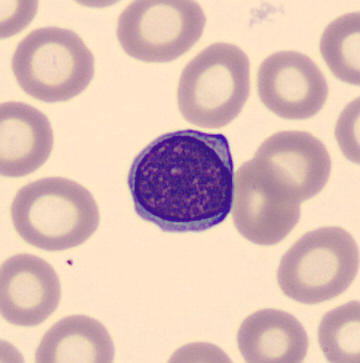 The morphological class is lymphocyte.